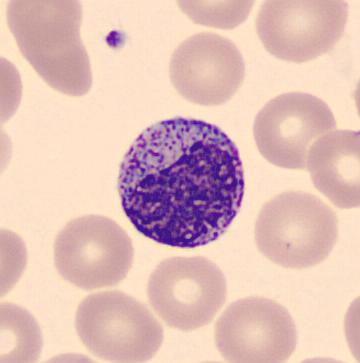

Peripheral blood film.
Impression — myelocyte.